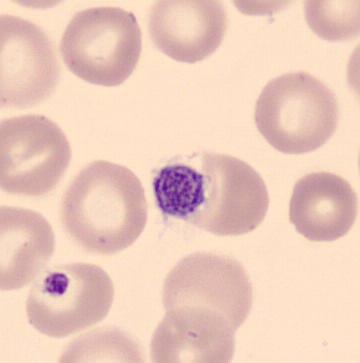This is a platelet.

Acquisition: Peripheral blood smear.